May-Grünwald-Giemsa/Pappenheim stain; bone marrow aspirate smear — 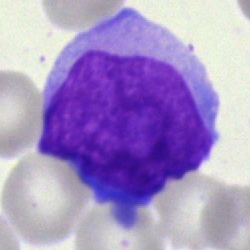Morphology consistent with a blast.